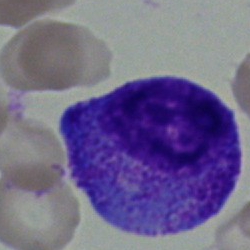
Cell at the center identified as a promyelocyte.